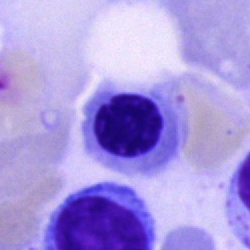
Classification = erythroblast.